Bone marrow aspirate smear
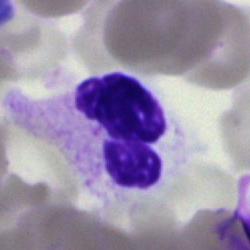
Showing a neutrophil (segmented).